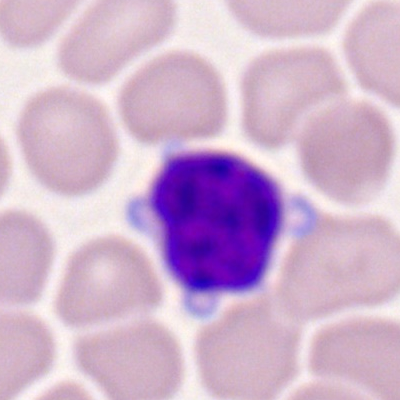 Showing a lymphocyte.